Bone marrow aspirate smear: 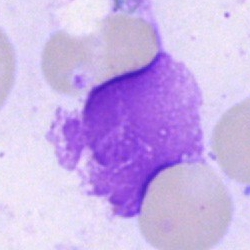 Impression — artifact.